Bone marrow aspirate smear · brightfield, 40× oil-immersion objective:
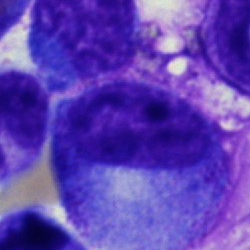

This is a promyelocyte.